Bone marrow smear:
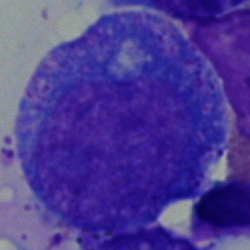Promyelocyte.